250×250 · bone marrow smear · 40× objective, oil immersion
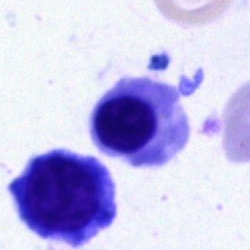 Cell — erythroblast.